Bone marrow aspirate smear; May-Grünwald-Giemsa stain; cropped around one cell
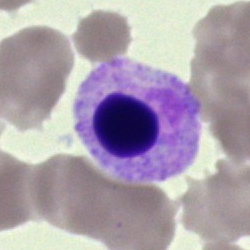

Specimen: bone marrow smear.
Classification: artefact.